Cropped around one cell; bone marrow aspirate smear:
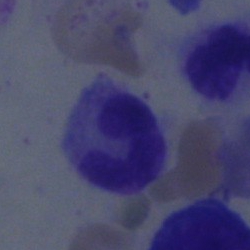Morphological class — segmented neutrophil.